Bone marrow aspirate smear · May-Grünwald-Giemsa/Pappenheim stain · field centered on one cell — 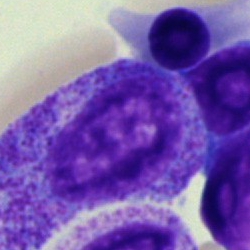The cell shown is a promyelocyte.